Bone marrow aspirate smear
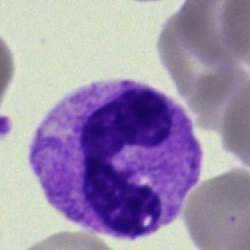 {"cell_type": "segmented neutrophil", "lineage": "myeloid"}